Bone marrow smear. May-Grünwald-Giemsa stain
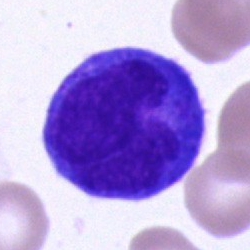Monocyte.